Bone marrow aspirate smear · Pappenheim-stained:
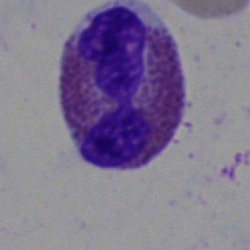
Cell at the center identified as an eosinophil.